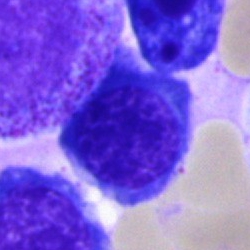

Q: What type of cell is this?
A: A nucleated red blood cell.